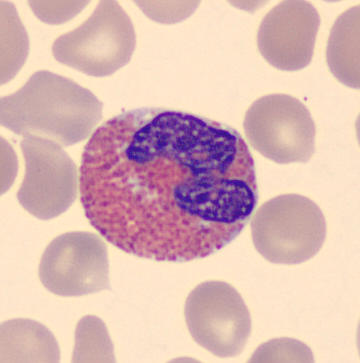

Peripheral blood smear.

Cell at the center identified as an eosinophil.